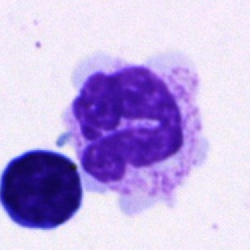{"cell_type": "polymorphonuclear neutrophil"}